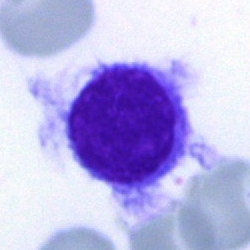Morphology consistent with a hairy cell.